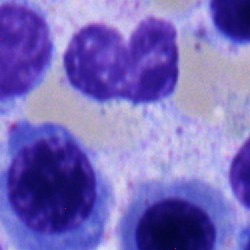 {"cell_type": "band neutrophil"}